Brightfield, 40× oil-immersion objective; MGG-stained; bone marrow smear.
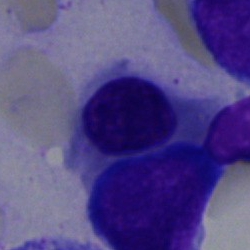 Cell type = nucleated red cell.